Bone marrow aspirate smear · May-Grünwald-Giemsa/Pappenheim stain
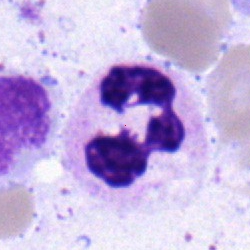Q: What cell is this?
A: A polymorphonuclear neutrophil.